Bone marrow smear
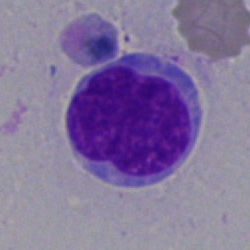

Showing a blast cell.